Peripheral blood smear — 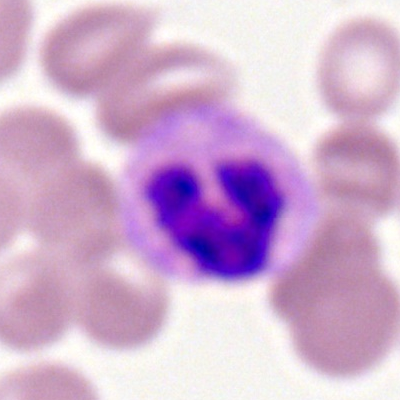

Cell type: neutrophil (segmented).